Bone marrow smear. Pappenheim-stained:
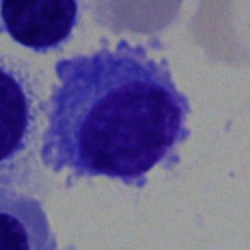Classification = plasmacyte.